Bone marrow smear — 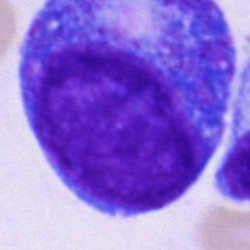

Specimen: bone marrow smear.
Morphological class: promyelocyte.